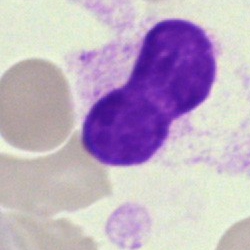
Impression → artifact.